40× oil immersion. Bone marrow aspirate smear: 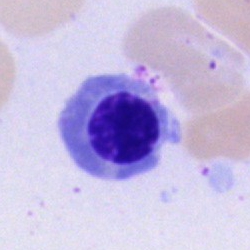Morphological class — nucleated red cell.